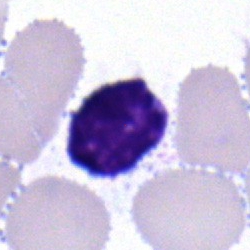
Lymphocyte.